Peripheral blood film:
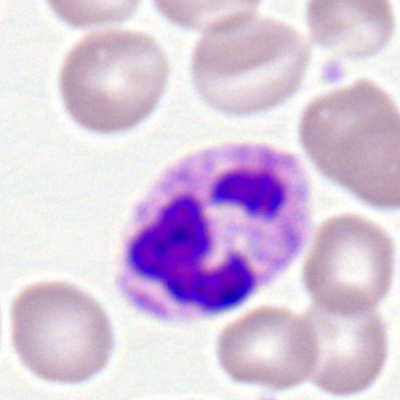 The cell type is neutrophil (segmented).